Bone marrow smear — 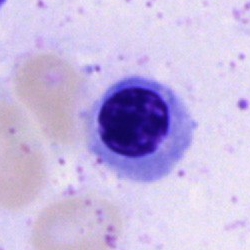

Impression → normoblast.